Bone marrow smear: 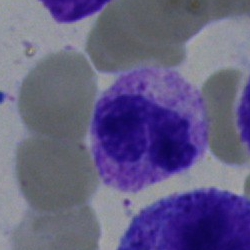
The classification is polymorphonuclear neutrophil.